Bone marrow smear. Cell of interest centered in the field:
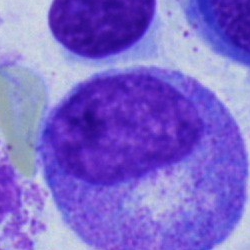Cell type = promyelocyte.